Peripheral blood smear: 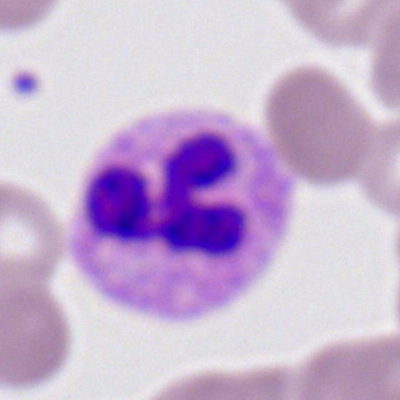
{"cell_type": "neutrophil (segmented)", "lineage": "myeloid"}